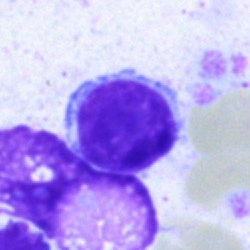

Q: Which cell type is shown here?
A: A lymphocyte.